Bone marrow aspirate smear · 40× oil immersion.
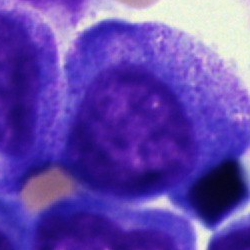

{"cell_type": "promyelocyte"}